Pappenheim-stained · 250×250 px · bone marrow aspirate smear.
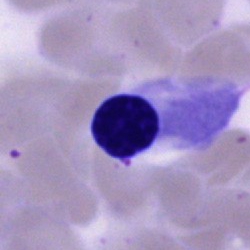Cell — normoblast.